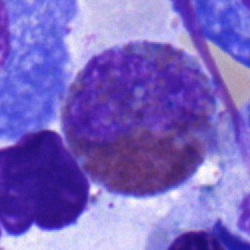

The cell is eosinophil.